Bone marrow aspirate smear: 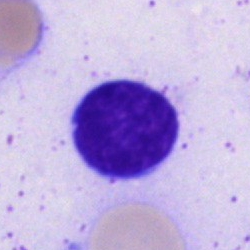Impression → lymphocyte.